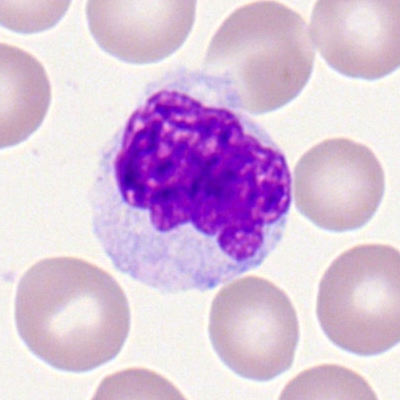

Classification — typical lymphocyte.